Bone marrow smear: 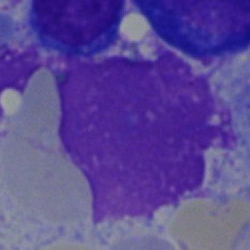
An artifact.